Bone marrow smear.
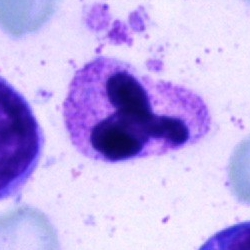
Polymorphonuclear neutrophil.